40× objective, oil immersion; 250×250 px; bone marrow aspirate smear — 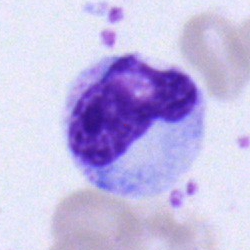
Q: What cell is this?
A: It is a metamyelocyte.